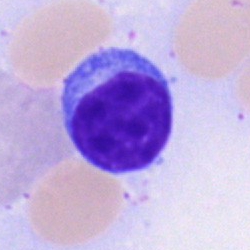

Morphology → lymphocyte.